Bone marrow aspirate smear — 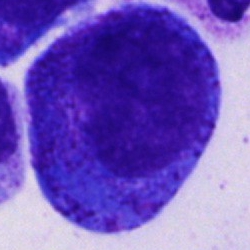

A progranulocyte.